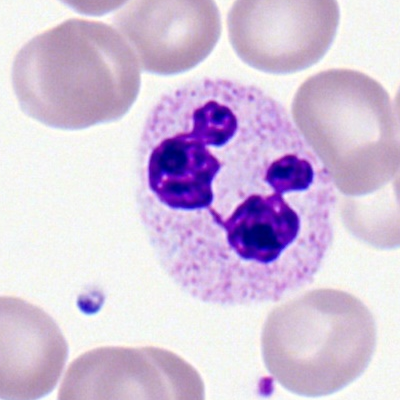

Morphology consistent with a segmented neutrophil.